Peripheral blood film · field centered on one cell: 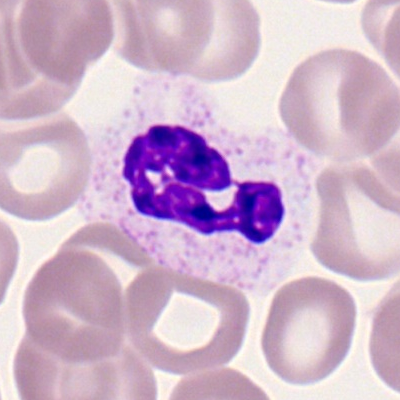Impression → segmented neutrophil.